Bone marrow smear: 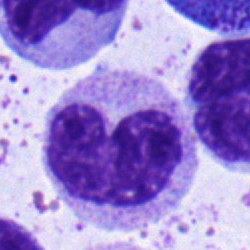

Classification — band neutrophil.